Image size 400×400. Peripheral blood film: 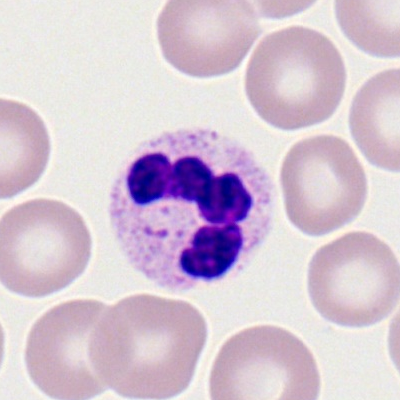

The cell is polymorphonuclear neutrophil.